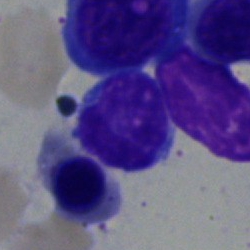

Classification — nucleated red cell.